Bone marrow smear; 250×250; May-Grünwald-Giemsa stain.
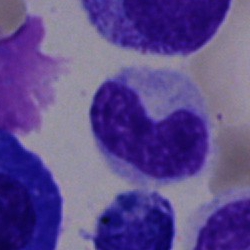Showing a band neutrophil.